250×250 px; bone marrow smear; May-Grünwald-Giemsa stain
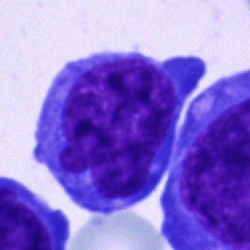
Blast.